Image size 250×250. MGG-stained. Bone marrow smear — 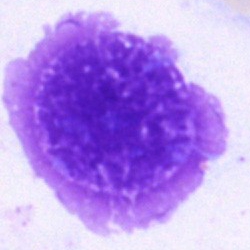Q: What is shown here?
A: Artefact.